Bone marrow aspirate smear; image size 250×250; Pappenheim-stained.
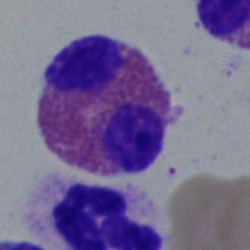
Q: Which cell type is shown here?
A: An eosinophil.